Bone marrow smear:
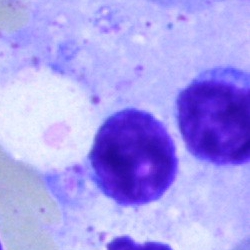
Q: Which cell type is shown here?
A: Lymphocyte.